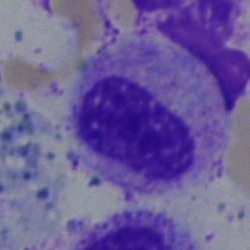The cell is metamyelocyte.